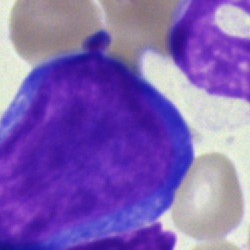 {"cell_type": "proerythroblast", "lineage": "erythroid"}